Bone marrow smear: 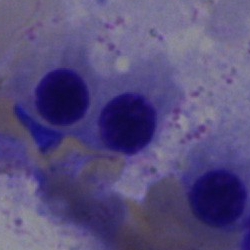Q: What type of cell is this?
A: An erythroblast.